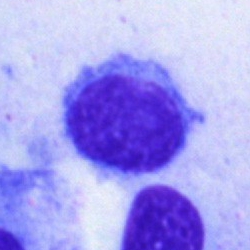 Morphological class — hairy cell.